Bone marrow smear:
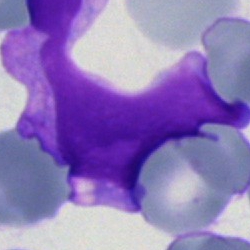Morphology consistent with a blast.